Single-cell crop; brightfield, 40× oil-immersion objective; bone marrow smear:
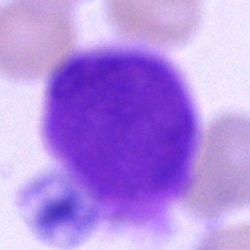 Artefact.